Bone marrow smear. 250×250: 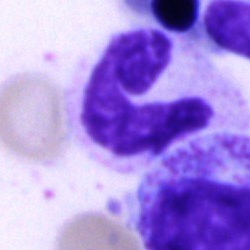

Specimen: bone marrow smear.
Classification: band neutrophil.